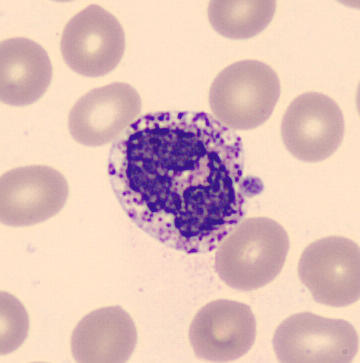
Q: What is shown here?
A: This is a basophilic granulocyte.
Acquisition: Peripheral blood smear.